Cropped around one cell; bone marrow aspirate smear — 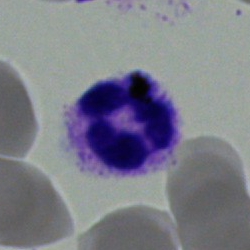

Morphology → neutrophil (segmented).